Brightfield, 40× oil-immersion objective; bone marrow smear; 250×250 px — 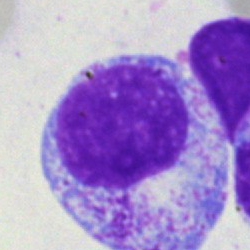

Myelocyte.